Pappenheim-stained · bone marrow aspirate smear:
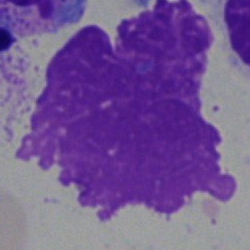

Showing an artefact.